250 by 250 pixels; 40× oil immersion; bone marrow aspirate smear:
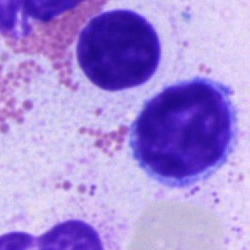 Q: Identify the cell.
A: It is a lymphocyte.